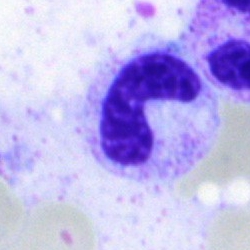

Cell: neutrophil (band).